Bone marrow smear; brightfield microscopy, 40× oil immersion: 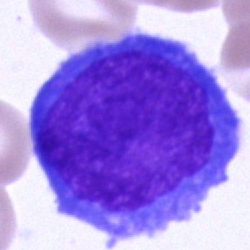

Showing a blast cell.